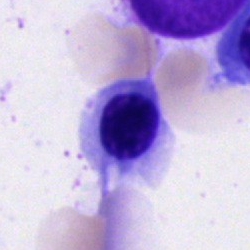 This is a nucleated red blood cell.